Bone marrow smear:
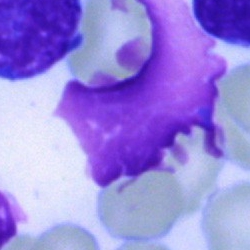 Showing an artefact.